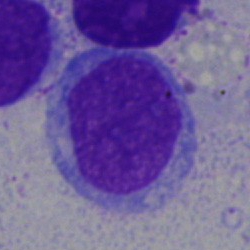A lymphocyte.